40× objective, oil immersion · May-Grünwald-Giemsa stain · bone marrow aspirate smear: 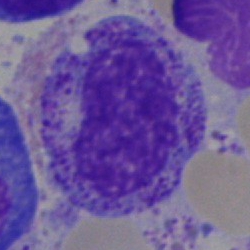 Promyelocyte.